Bone marrow aspirate smear.
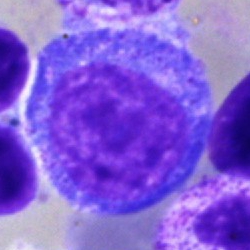
Q: Which cell type is shown here?
A: A progranulocyte.